Bone marrow smear:
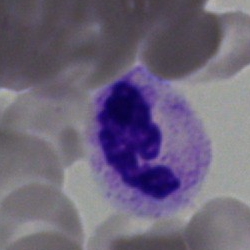 Cell at the center identified as a polymorphonuclear neutrophil.